Bone marrow aspirate smear:
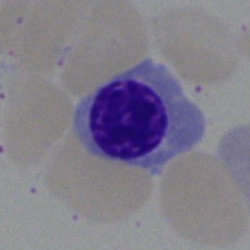 An erythroblast.